Bone marrow aspirate smear · May-Grünwald-Giemsa/Pappenheim stain — 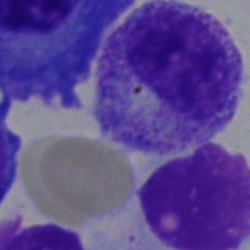The classification is myelocyte.